Bone marrow smear · Pappenheim-stained · 250×250 px:
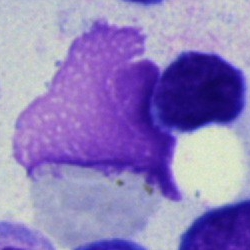

Classification: artefact.